Peripheral blood smear
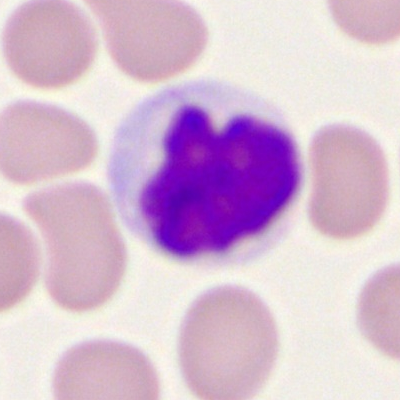

Showing a neutrophil (segmented).